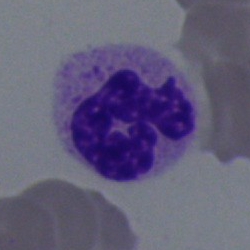 Classification = neutrophil (segmented).